Bone marrow smear; May-Grünwald-Giemsa/Pappenheim stain; brightfield microscopy, 40× oil immersion — 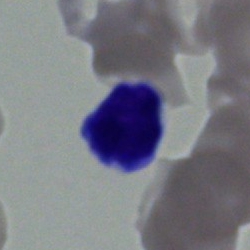
Morphology — lymphocyte.